Bone marrow aspirate smear — 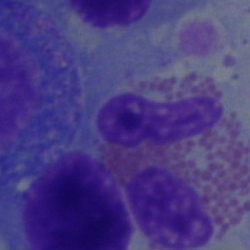Impression — eosinophilic granulocyte.